Peripheral blood smear.
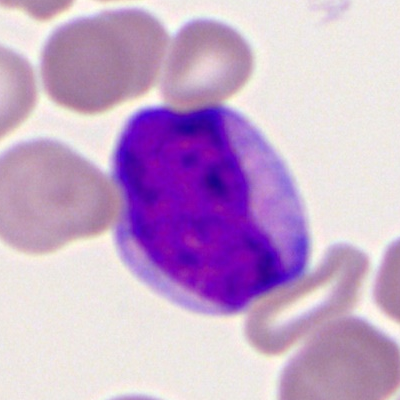
The cell type is myeloid blast.